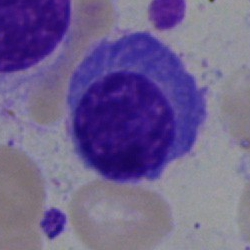Classification — plasma cell.